Bone marrow aspirate smear — 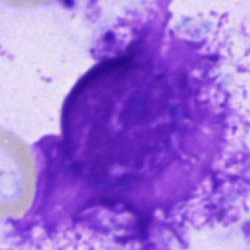Cell — artefact.